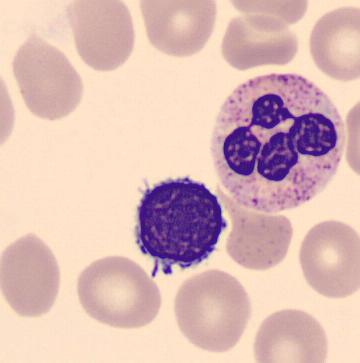
Cell type: lymphocyte.